Bone marrow aspirate smear:
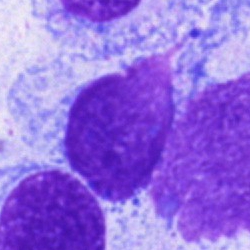

An artifact.